Bone marrow aspirate smear:
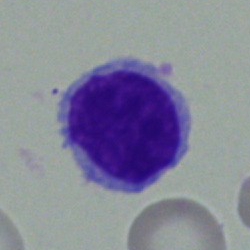Showing a lymphocyte.